Bone marrow aspirate smear:
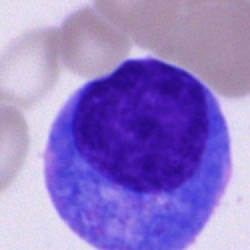Specimen: bone marrow smear.
Morphological class: plasma cell.
Lineage: lymphoid.